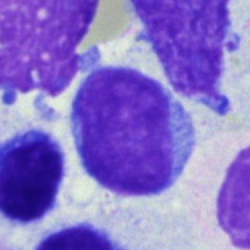

Q: Identify the cell.
A: A blast.